Bone marrow aspirate smear.
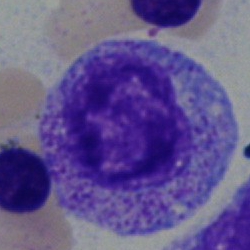 The classification is myelocyte.